Bone marrow smear.
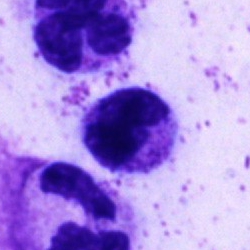Cell type = segmented neutrophil.